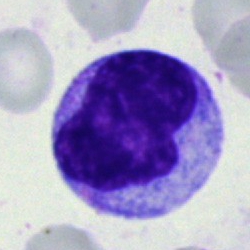Specimen: bone marrow aspirate smear.
Cell type: monocyte.
Lineage: myeloid.